Bone marrow smear — 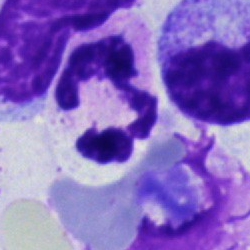Cell at the center identified as a neutrophil (segmented).